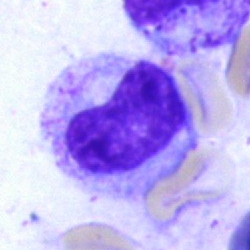 Q: What is shown here?
A: Metamyelocyte.